Bone marrow aspirate smear: 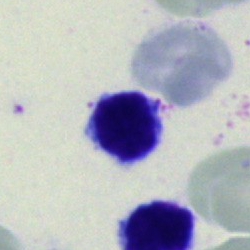

Q: Which cell type is shown here?
A: A lymphocyte.